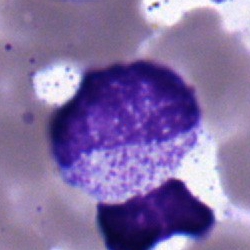 {"cell_type": "myelocyte", "lineage": "myeloid"}